Bone marrow smear: 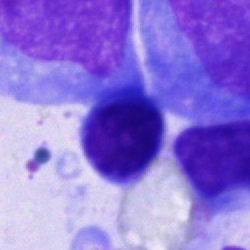 Q: What is the morphological classification of this cell?
A: Unidentifiable cell.